Pappenheim-stained · bone marrow aspirate smear · 250 by 250 pixels.
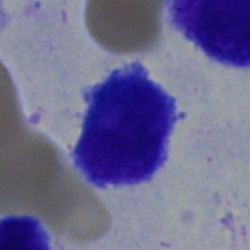

Q: What type of cell is this?
A: A lymphocyte.